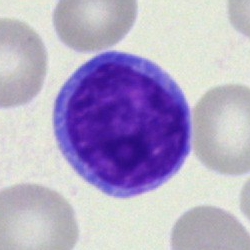This is a lymphocyte.